Bone marrow aspirate smear. 250 by 250 pixels. Brightfield, 40× oil-immersion objective: 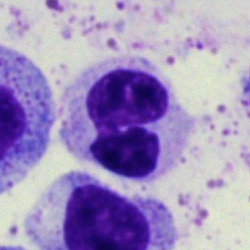 Classification = neutrophil (segmented).